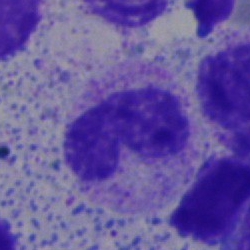
Bone marrow smear showing a neutrophil (band).